250×250 px. Bone marrow smear — 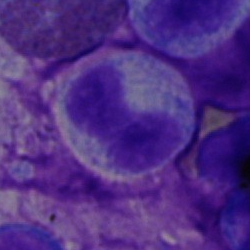 Q: Which cell type is shown here?
A: Band-form neutrophil.